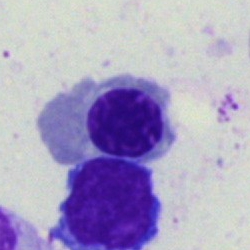

The morphological class is normoblast.